Peripheral blood film — 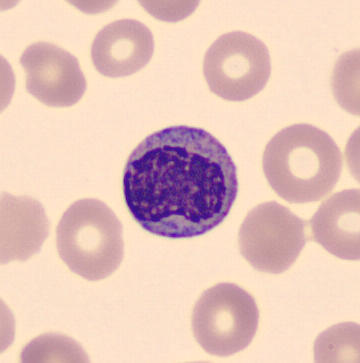Cell at the center identified as a myelocyte.